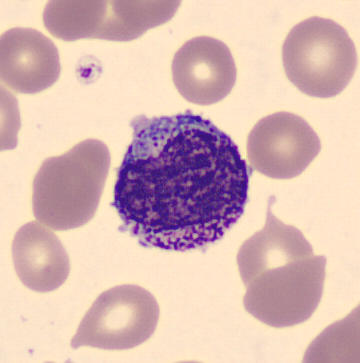 Classification: promyelocyte.